Bone marrow aspirate smear.
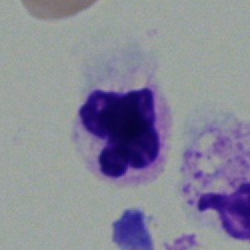 Q: Identify the cell.
A: Segmented neutrophil.